Cropped around one cell. Bone marrow smear.
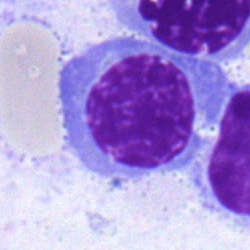
Cell: normoblast.